Field centered on one cell. Brightfield microscopy, 40× oil immersion. Bone marrow aspirate smear — 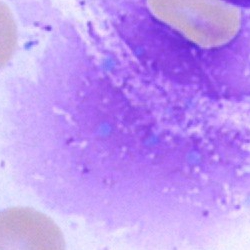 Showing an artefact.